Bone marrow aspirate smear:
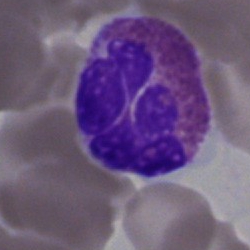

The cell is eosinophil.